Peripheral blood film — 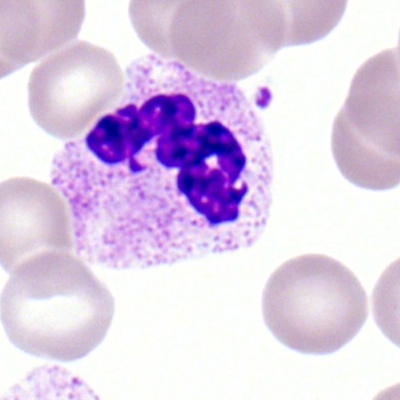
Cell at the center identified as a segmented neutrophil.